Bone marrow smear.
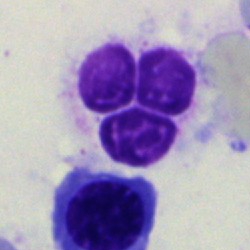
Morphology consistent with an artefact.